Bone marrow aspirate smear; MGG-stained:
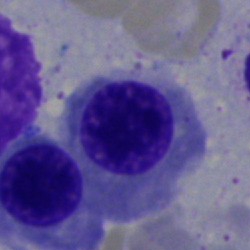 A nucleated red blood cell.